MGG-stained · bone marrow aspirate smear: 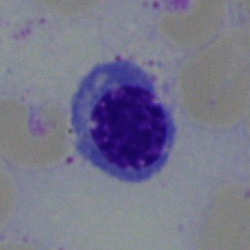 Cell = nucleated red blood cell.